Bone marrow smear; 40× oil immersion; 250×250
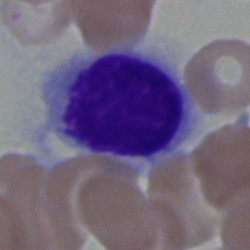

This is a lymphocyte.